Bone marrow smear; single-cell crop.
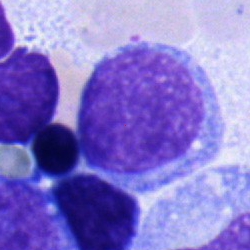

Specimen: bone marrow smear.
Classification: blast.